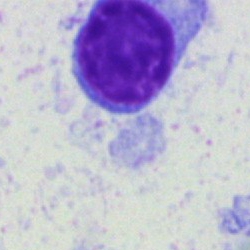Morphology → lymphocyte.